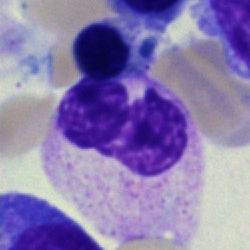 {"cell_type": "stab cell"}